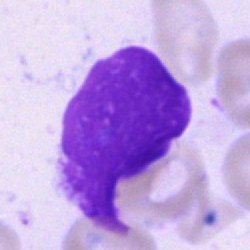 An artifact.